Bone marrow aspirate smear — 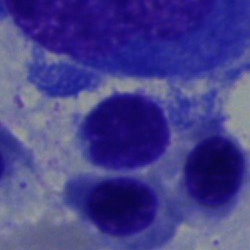Specimen: bone marrow smear.
Cell: lymphocyte.
Lineage: lymphoid.